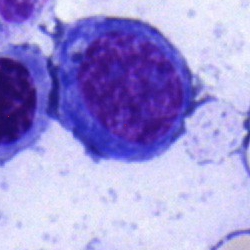
Morphology → erythroblast.